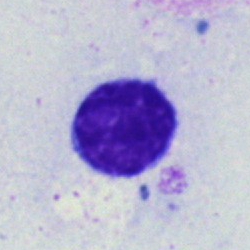
Cell: lymphocyte.